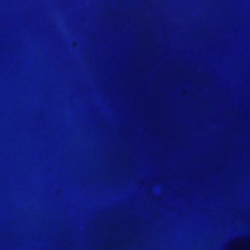{"cell_type": "artefact"}